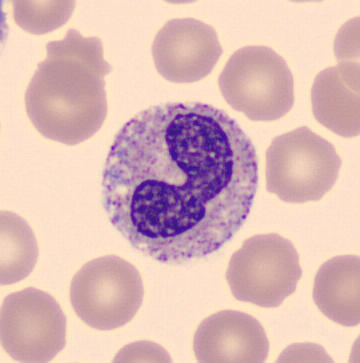

Preparation: Peripheral blood film.

Morphological class: band neutrophil.